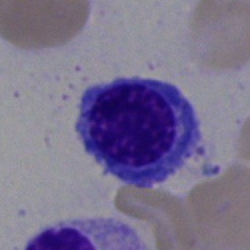
Classification = normoblast.